Bone marrow aspirate smear
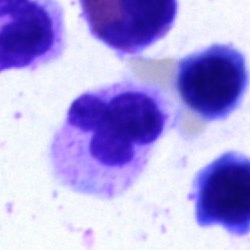Q: What is the morphological classification of this cell?
A: A segmented neutrophil.